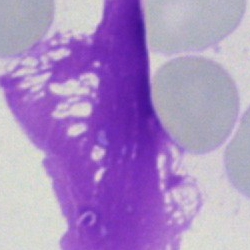
An artifact.